Bone marrow aspirate smear:
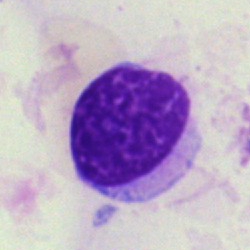

Cell at the center identified as a lymphocyte.